Bone marrow aspirate smear.
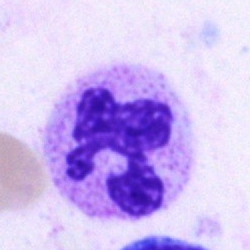This is a neutrophil (segmented).